Bone marrow smear: 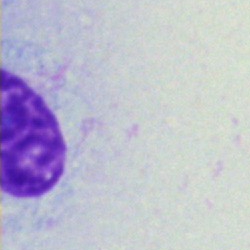

{"cell_type": "artefact"}